250×250 px · May-Grünwald-Giemsa stain · bone marrow smear
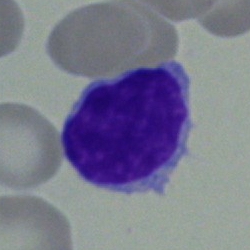
This is a lymphocyte.